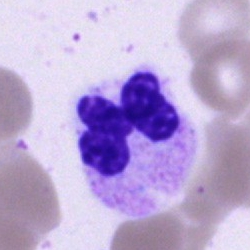

Single-cell crop from a bone marrow smear: segmented neutrophil.